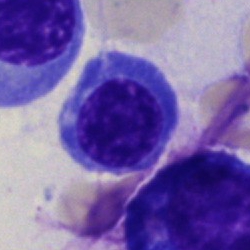
Q: What cell is this?
A: It is an erythroblast.